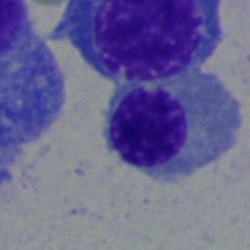Q: What is shown here?
A: Erythroblast.